Bone marrow smear — 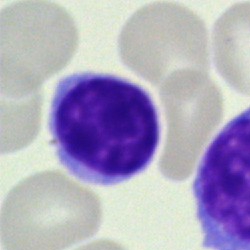 Cell at the center identified as a lymphocyte.